Bone marrow smear.
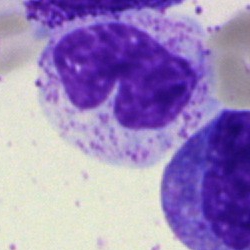 Impression — stab cell.